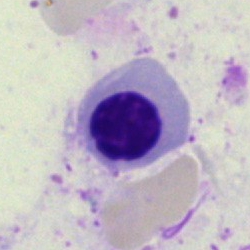Single-cell crop from a bone marrow smear: normoblast.